Bone marrow smear. 250 by 250 pixels.
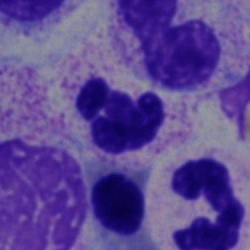 Q: What type of cell is this?
A: Polymorphonuclear neutrophil.